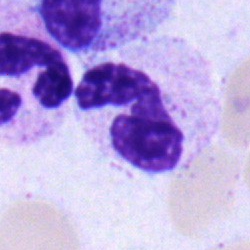 Impression → segmented neutrophil.